Brightfield, 40× oil-immersion objective. 250×250. Bone marrow aspirate smear: 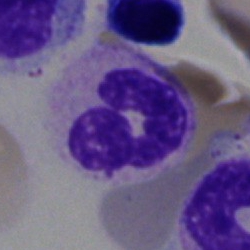

Classification — polymorphonuclear neutrophil.